Bone marrow smear; brightfield, 40× oil-immersion objective: 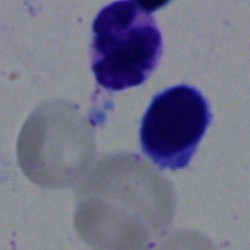Cell = lymphocyte.